Bone marrow aspirate smear
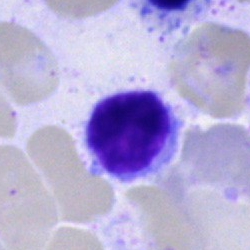{"cell_type": "lymphocyte", "lineage": "lymphoid"}